Bone marrow smear:
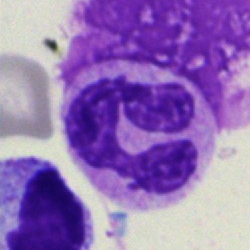{"cell_type": "neutrophil (segmented)"}